Bone marrow aspirate smear: 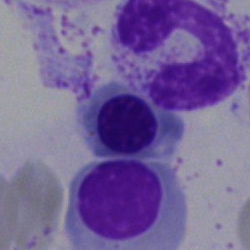
Impression — erythroblast.